Bone marrow smear.
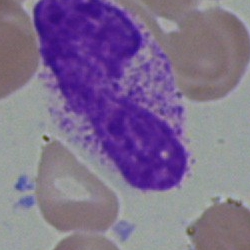

Specimen: bone marrow smear.
Morphological class: band-form neutrophil.
Lineage: myeloid.